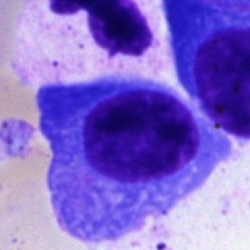 Q: What cell is this?
A: This is a plasmacyte.